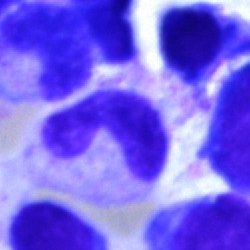Specimen: bone marrow aspirate smear.
Classification: neutrophil (band).